Single-cell crop · bone marrow aspirate smear.
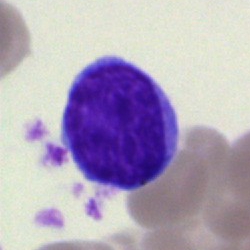

Morphological class — lymphocyte.